Peripheral blood smear.
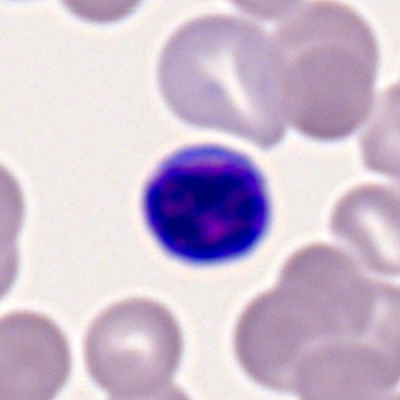

The cell shown is a lymphocyte.